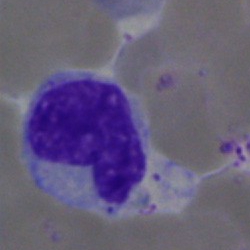This is a stab cell.